Bone marrow smear; 250×250:
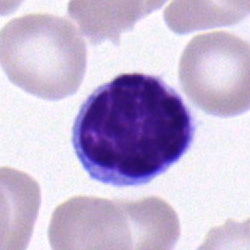Showing a lymphocyte.